Bone marrow smear; single-cell crop — 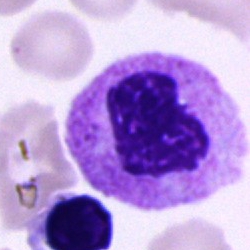 Impression — neutrophil (segmented).